Bone marrow smear: 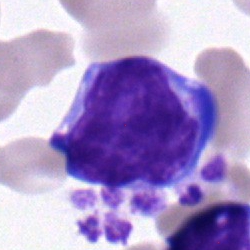The cell is lymphocyte.